Peripheral blood film:
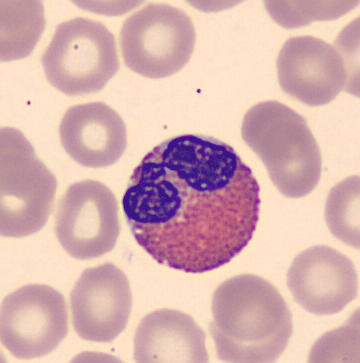The cell type is eosinophilic granulocyte.